Peripheral blood film:
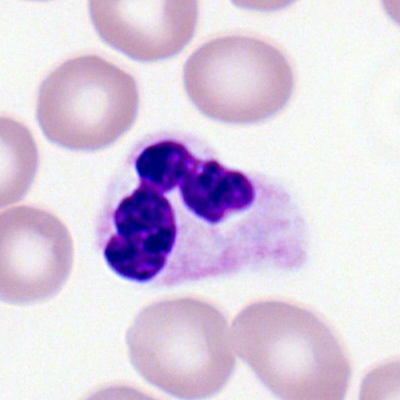 The cell is segmented neutrophil.